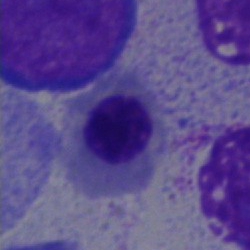 Showing an erythroblast.